Bone marrow aspirate smear
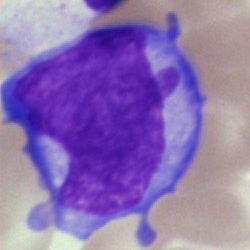

Specimen: bone marrow aspirate smear.
Morphological class: blast.